Bone marrow aspirate smear; cropped around one cell — 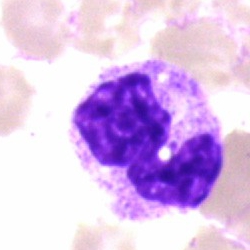 Specimen: bone marrow aspirate smear.
Morphological class: neutrophil (segmented).
Lineage: myeloid.